Pappenheim-stained · bone marrow smear.
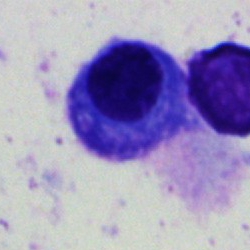
The cell shown is a plasmacyte.